Bone marrow smear — 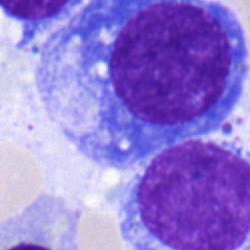 A plasma cell.